Bone marrow aspirate smear
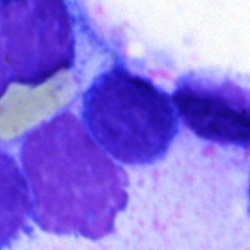Cell — lymphocyte.